Bone marrow aspirate smear · 250×250 px.
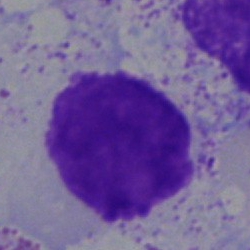
Specimen: bone marrow smear.
Morphological class: artifact.